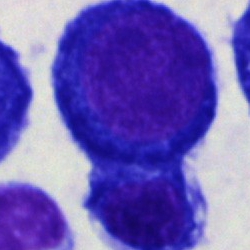
{"cell_type": "nucleated red cell", "lineage": "erythroid"}